Bone marrow smear: 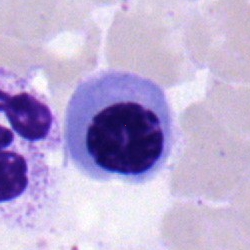 Cell at the center identified as a normoblast.